Bone marrow aspirate smear
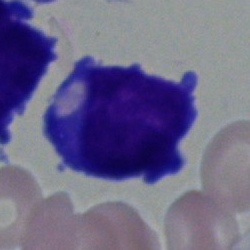 The classification is blast cell.